Bone marrow aspirate smear. Image size 250×250 — 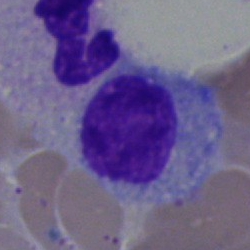 Q: What cell is this?
A: A lymphocyte.